Bone marrow smear. Field centered on one cell: 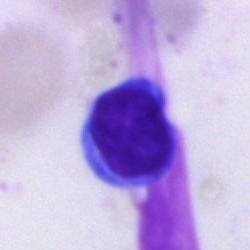 Q: Identify the cell.
A: It is a lymphocyte.